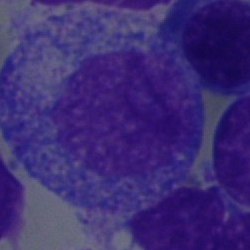
Morphological class: promyelocyte.